Bone marrow aspirate smear:
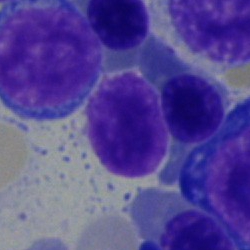 The cell shown is a lymphocyte.